Bone marrow smear — 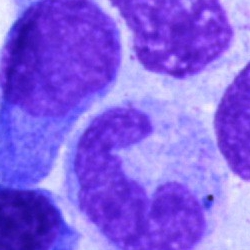 Morphology → monocyte.